Bone marrow smear
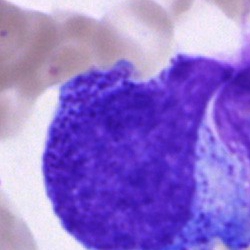A promyelocyte.